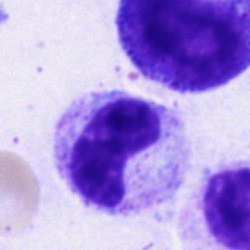 Impression → band-form neutrophil.